Single-cell crop; bone marrow aspirate smear:
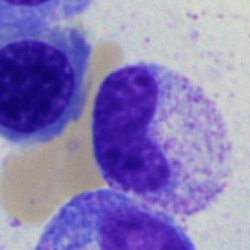
Stab cell.